Brightfield microscopy, 40× oil immersion · bone marrow smear
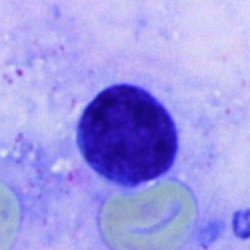 The classification is plasma cell.